Bone marrow aspirate smear:
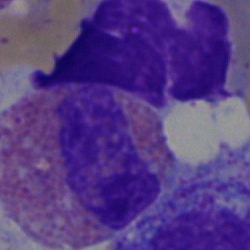
Q: Identify the cell.
A: Eosinophilic granulocyte.